250×250 · bone marrow aspirate smear · May-Grünwald-Giemsa stain:
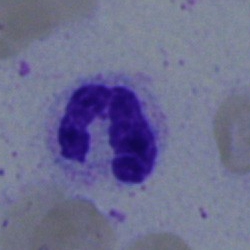
Morphology → polymorphonuclear neutrophil.